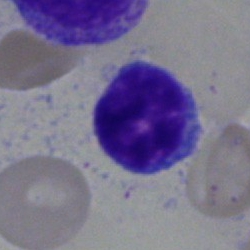 Q: Identify the cell.
A: Lymphocyte.